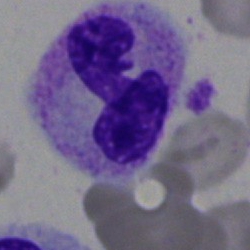

Showing a segmented neutrophil.